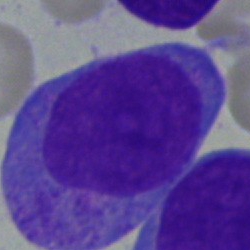

Specimen: bone marrow aspirate smear.
Morphological class: promyelocyte.
Lineage: myeloid.